Bone marrow aspirate smear — 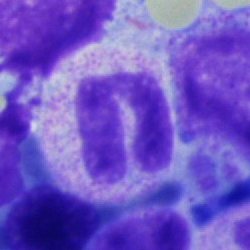 Morphology — polymorphonuclear neutrophil.